40× oil immersion · 250×250 · bone marrow aspirate smear: 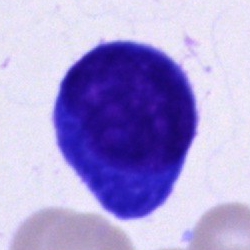
This is a plasmacyte.